Bone marrow aspirate smear · cropped around one cell.
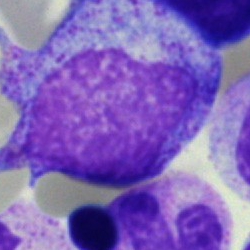
Cell type — progranulocyte.